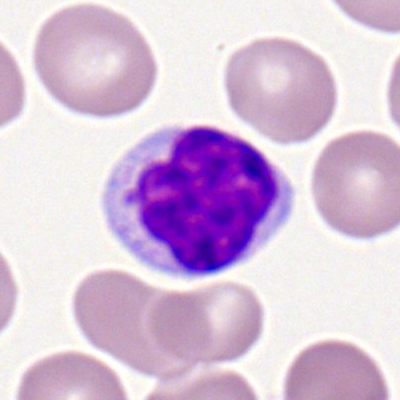

Morphology → lymphocyte.